Bone marrow aspirate smear · 250 by 250 pixels · cropped around one cell
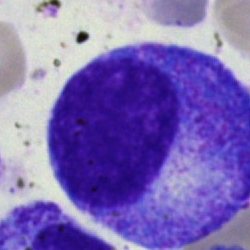The cell shown is a promyelocyte.